Bone marrow aspirate smear; 40× objective, oil immersion — 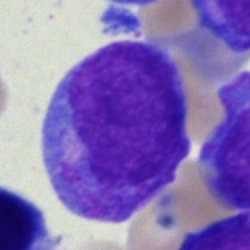 Specimen: bone marrow aspirate smear.
Cell type: promyelocyte.